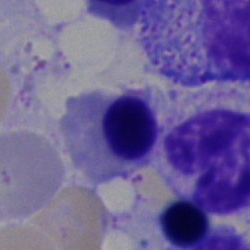

A nucleated red cell on a bone marrow smear.